Image size 250×250 · bone marrow aspirate smear:
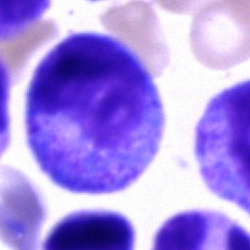 Morphology consistent with a promyelocyte.